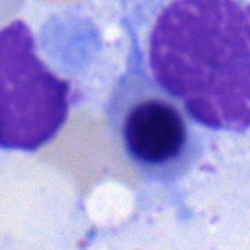Cell: nucleated red blood cell.